Bone marrow aspirate smear · Pappenheim-stained · cropped around one cell.
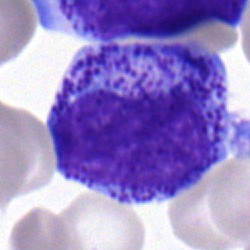

Cell = metamyelocyte.